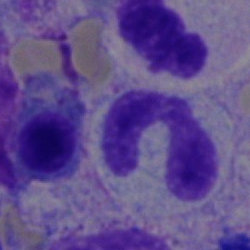
Q: What cell is this?
A: Band-form neutrophil.